Bone marrow aspirate smear. 40× objective, oil immersion.
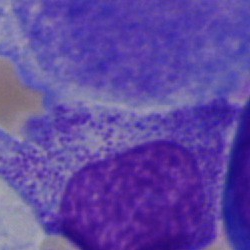
Cell: myelocyte.